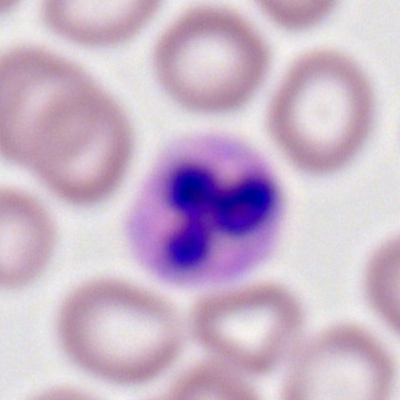 The cell shown is a neutrophil (segmented).